Bone marrow smear. Field centered on one cell.
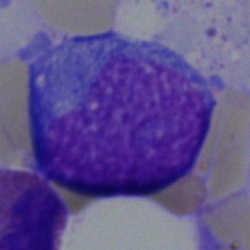

Blast.